Peripheral blood smear. Romanowsky-type stain.
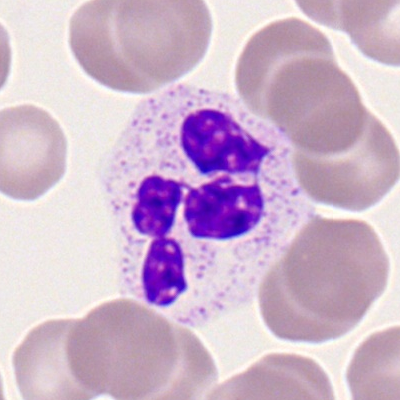

Specimen: peripheral blood film.
Morphological class: segmented neutrophil.
Lineage: myeloid.